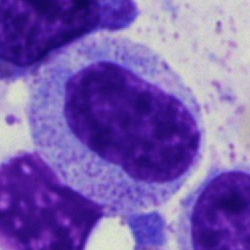

Q: What is the morphological classification of this cell?
A: A myelocyte.